Bone marrow aspirate smear.
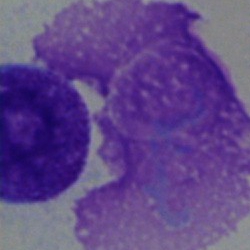Cell — artifact.